Bone marrow smear:
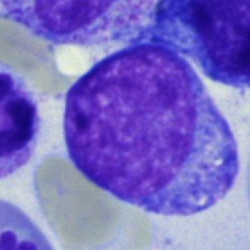Morphology consistent with a blast.